Peripheral blood film; field centered on one cell; 100× oil immersion.
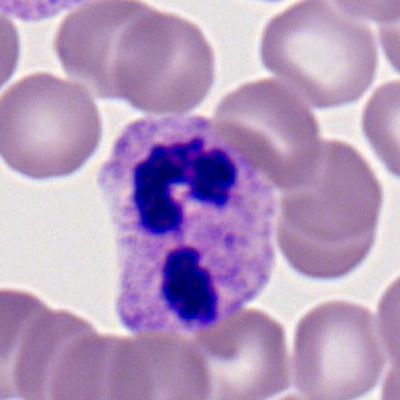Morphology consistent with a polymorphonuclear neutrophil.